Bone marrow smear. 250×250. Pappenheim-stained
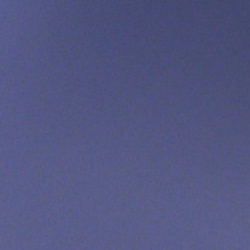 Cell type = artefact.